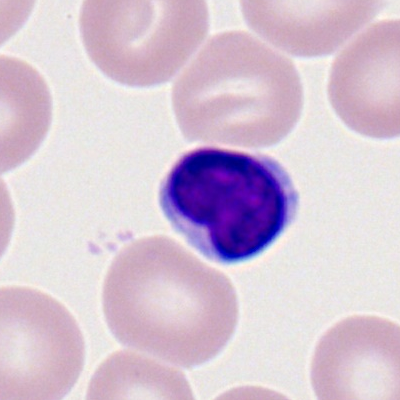Single-cell crop from a peripheral blood smear: lymphocyte.